40× objective, oil immersion · bone marrow smear · May-Grünwald-Giemsa/Pappenheim stain:
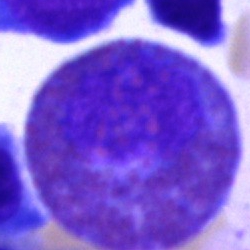 Cell type = eosinophil.